Bone marrow smear; May-Grünwald-Giemsa/Pappenheim stain:
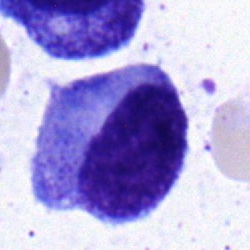
{"cell_type": "myelocyte"}